Bone marrow aspirate smear · brightfield microscopy, 40× oil immersion.
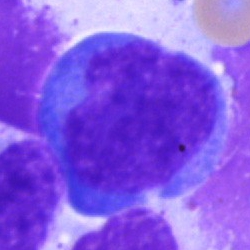
Showing a blast cell.